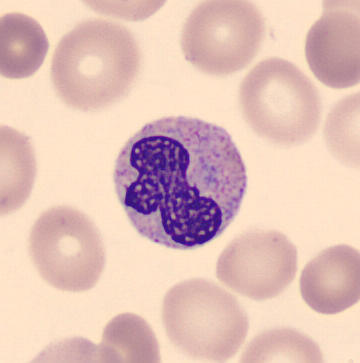 Q: What is this?
A: It is a neutrophil (band).

Acquisition: Peripheral blood smear.